Bone marrow smear
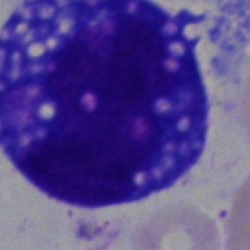 Cell type = blast.